Bone marrow smear · image size 250×250: 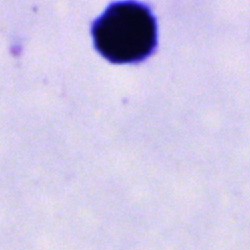

Morphology — unidentifiable cell.